Bone marrow aspirate smear — 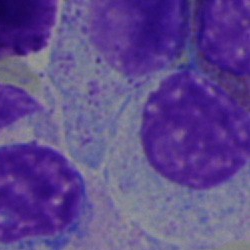

Cell at the center identified as a myelocyte.